Bone marrow aspirate smear
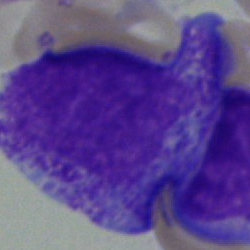

The cell is progranulocyte.